Bone marrow smear:
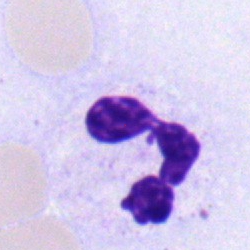

Morphology consistent with a polymorphonuclear neutrophil.